May-Grünwald-Giemsa stain; bone marrow smear: 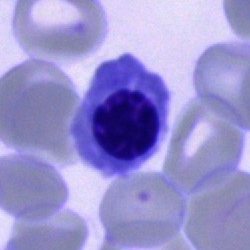 Cell at the center identified as a normoblast.